Bone marrow aspirate smear; field centered on one cell:
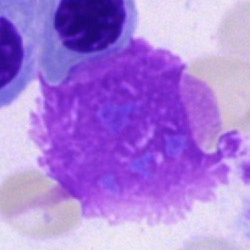 Impression → artifact.